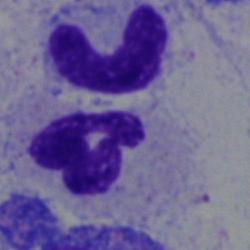Specimen: bone marrow aspirate smear.
Cell type: polymorphonuclear neutrophil.